Bone marrow smear:
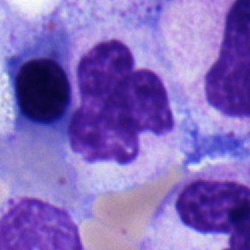

Segmented neutrophil.